Image size 250×250 · bone marrow smear — 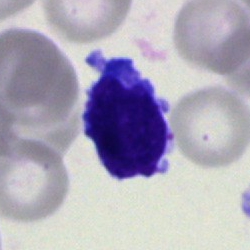Classification = blast.